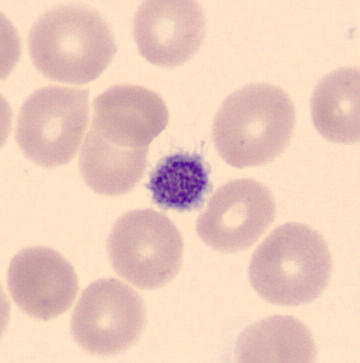

Platelet (thrombocyte).

Image: Peripheral blood film.